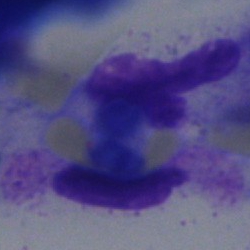

Morphology — artifact.